Bone marrow aspirate smear — 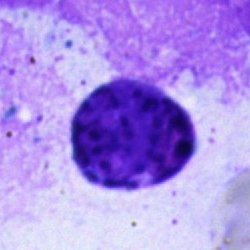

Q: Which cell type is shown here?
A: This is a basophilic granulocyte.